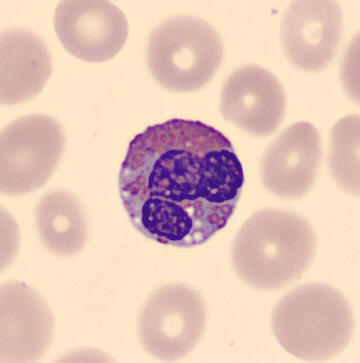Impression → eosinophil.